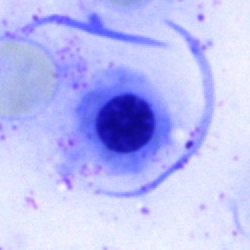

The classification is nucleated red blood cell.